Bone marrow smear.
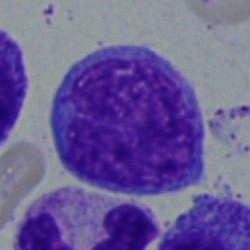

Q: What is the morphological classification of this cell?
A: It is a blast.